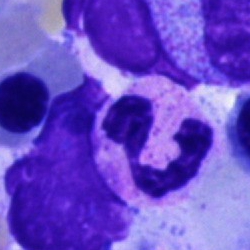Morphological class = polymorphonuclear neutrophil.